Bone marrow aspirate smear:
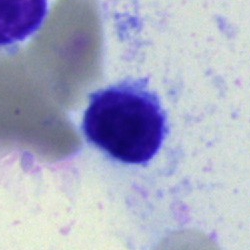
The cell shown is a lymphocyte.